Bone marrow aspirate smear:
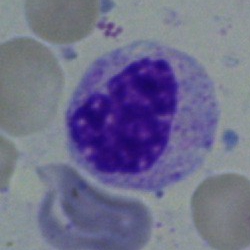 Morphological class: neutrophil (band).